Peripheral blood smear — 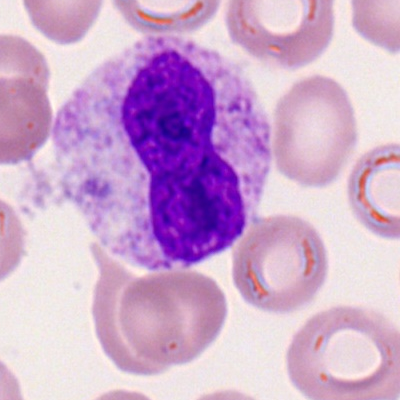 A band-form neutrophil.